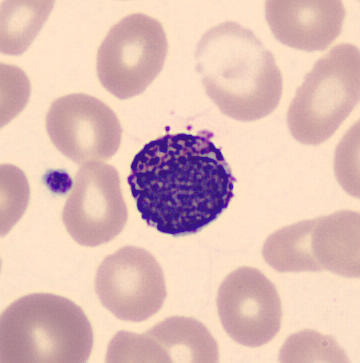

Peripheral blood film · single-cell crop.

Impression → basophil.